250×250; bone marrow smear:
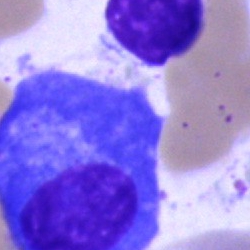
A plasmacyte.